40× oil immersion · bone marrow aspirate smear — 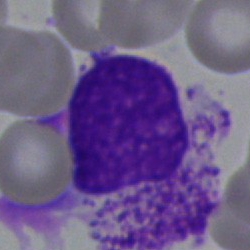Artifact.